Peripheral blood smear — 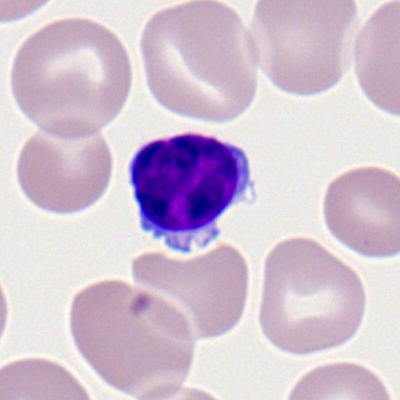 Specimen: peripheral blood film.
Classification: lymphocyte.